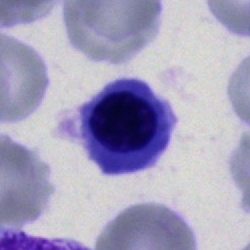
Impression → normoblast.